Bone marrow smear
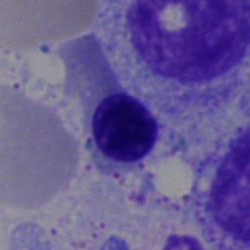
Q: Identify the cell.
A: Normoblast.